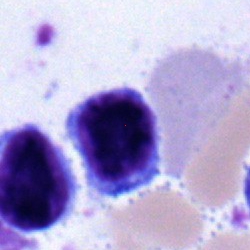 Cell = lymphocyte.